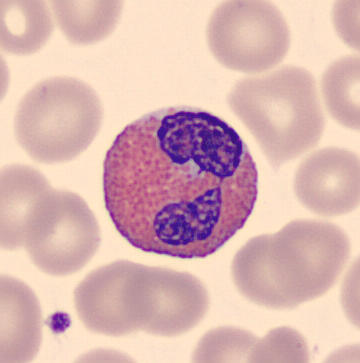
The cell shown is an eosinophil.